Bone marrow aspirate smear — 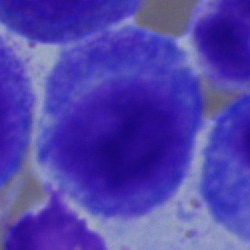Cell at the center identified as a progranulocyte.